Bone marrow aspirate smear; brightfield, 40× oil-immersion objective: 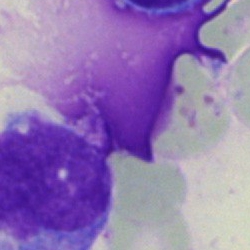The cell is artefact.